Bone marrow smear.
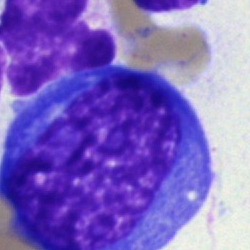Cell at the center identified as a blast.